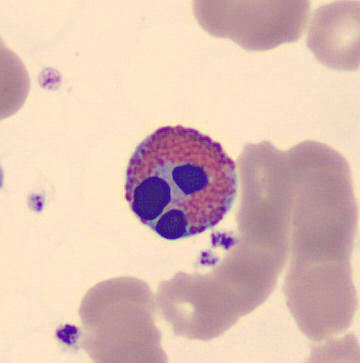
Q: What cell is this?
A: This is an eosinophilic granulocyte.